Bone marrow aspirate smear; May-Grünwald-Giemsa/Pappenheim stain
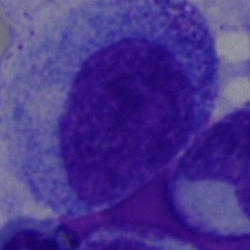

This is a progranulocyte.